Bone marrow smear.
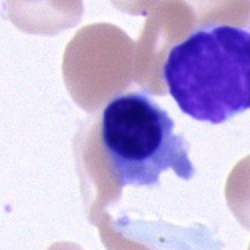

Specimen: bone marrow smear.
Cell type: nucleated red cell.